40× oil immersion. Bone marrow aspirate smear:
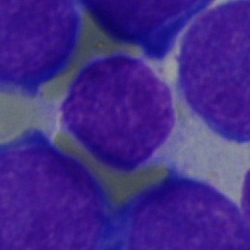
Blast cell.